May-Grünwald-Giemsa/Pappenheim stain · bone marrow smear · single-cell crop — 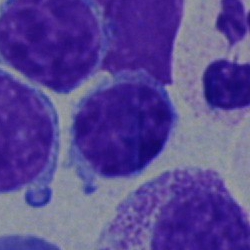Specimen: bone marrow smear.
Cell type: lymphocyte.
Lineage: lymphoid.